Image size 250×250. Bone marrow aspirate smear:
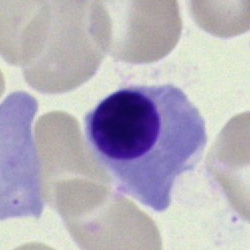Cell at the center identified as an erythroblast.